250 by 250 pixels · bone marrow smear · 40× objective, oil immersion — 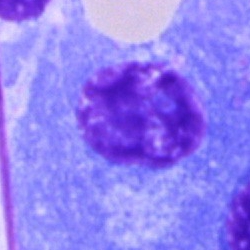 Q: What type of cell is this?
A: This is a plasma cell.